Field centered on one cell. Bone marrow smear. MGG-stained.
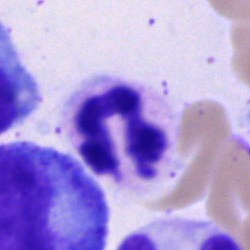

Cell type — segmented neutrophil.